40× oil immersion. Bone marrow aspirate smear. Field centered on one cell — 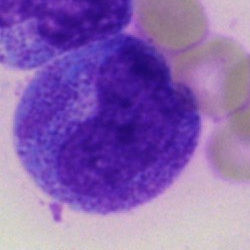Impression → progranulocyte.